MGG-stained · bone marrow aspirate smear · 250×250 — 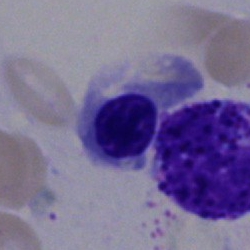Morphological class: nucleated red blood cell.